Image size 250×250. Bone marrow smear.
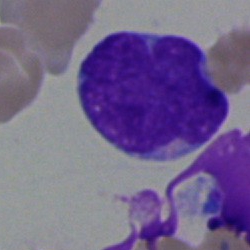
This is a blast cell.